100× oil immersion, 14.14 px/µm · peripheral blood film · 400 by 400 pixels:
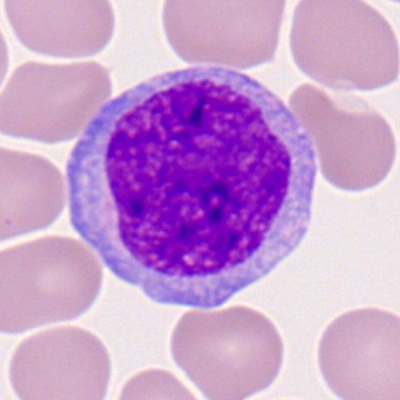

Cell at the center identified as a monocyte.